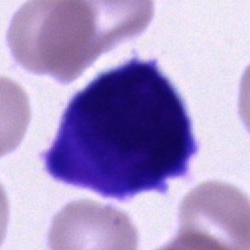

Morphology consistent with an unidentifiable cell.